Bone marrow aspirate smear
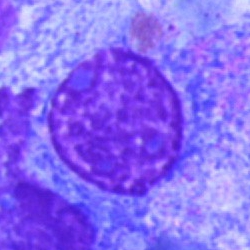Cell at the center identified as an artefact.